Bone marrow smear · field centered on one cell:
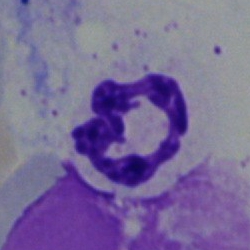Showing a segmented neutrophil.